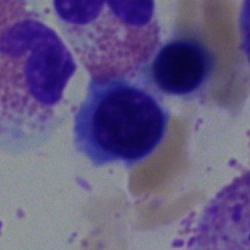
Q: Which cell type is shown here?
A: A nucleated red cell.